Bone marrow smear · 250×250 px:
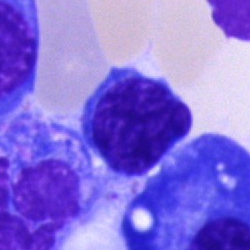 Classification = lymphocyte.